Bone marrow smear — 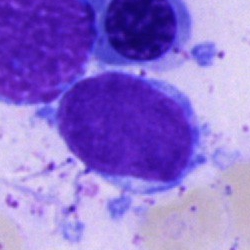Cell type = blast cell.